Bone marrow aspirate smear:
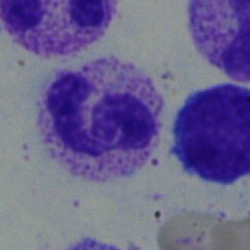

A polymorphonuclear neutrophil.